Bone marrow aspirate smear:
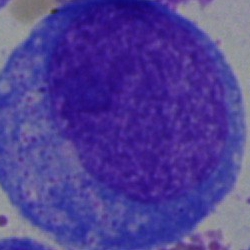 Specimen: bone marrow smear.
Classification: progranulocyte.
Lineage: myeloid.